Bone marrow smear — 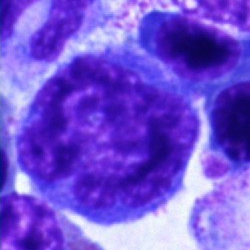Showing a pronormoblast.